Bone marrow smear — 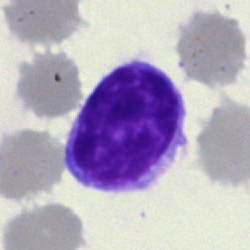

Cell at the center identified as a lymphocyte.